Bone marrow aspirate smear · Pappenheim-stained
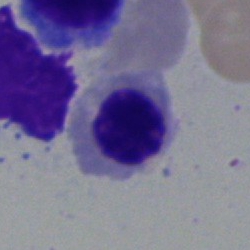 Q: What type of cell is this?
A: It is a nucleated red blood cell.